Field centered on one cell; bone marrow aspirate smear.
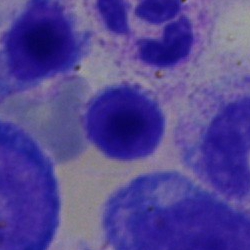
Classification: lymphocyte.